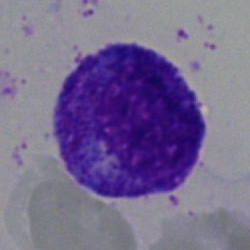 A progranulocyte.